Bone marrow aspirate smear; single-cell crop; 250 by 250 pixels — 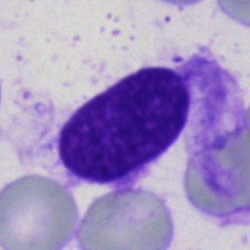
Artifact.